40× objective, oil immersion. Bone marrow smear:
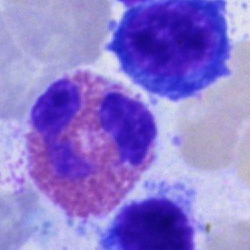
Q: Which cell type is shown here?
A: Eosinophil.